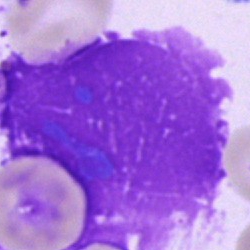

Cell type — artefact.